Bone marrow aspirate smear:
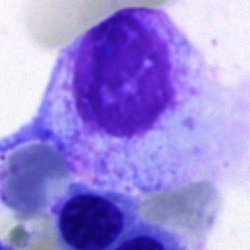
An artefact.